Bone marrow smear. 250×250
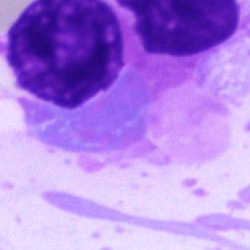 The cell shown is a plasmacyte.